Bone marrow aspirate smear:
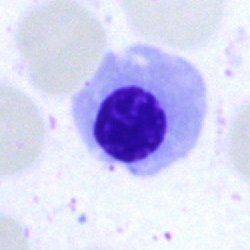
The cell shown is a normoblast.